Bone marrow aspirate smear. 250 by 250 pixels. Cropped around one cell.
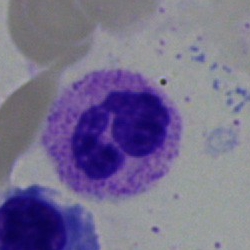

Specimen: bone marrow aspirate smear.
Morphological class: segmented neutrophil.
Lineage: myeloid.